Bone marrow smear — 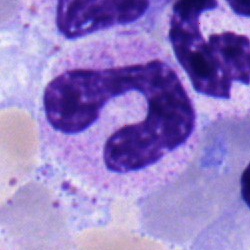
Q: Identify the cell.
A: It is a stab cell.